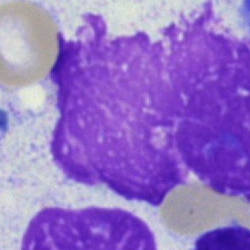 Showing an artefact.